Bone marrow aspirate smear.
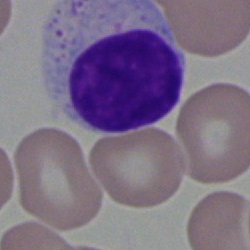 Q: What cell is this?
A: A lymphocyte.